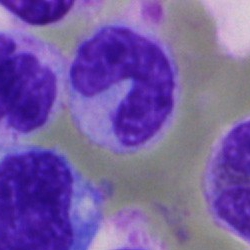Cell type = band neutrophil.